Bone marrow aspirate smear.
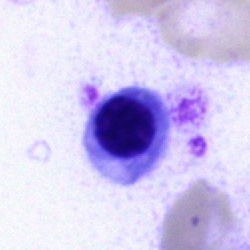

Q: What is shown here?
A: This is a nucleated red cell.